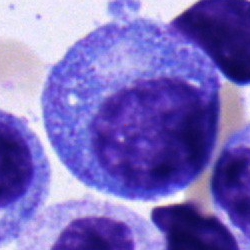
Q: What cell is this?
A: It is a promyelocyte.